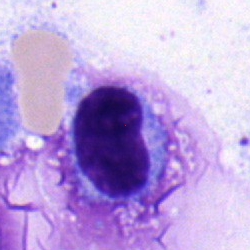
A lymphocyte on a bone marrow smear.